Romanowsky stain; peripheral blood smear:
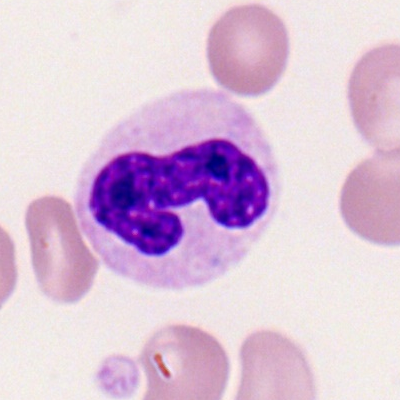

The cell is segmented neutrophil.